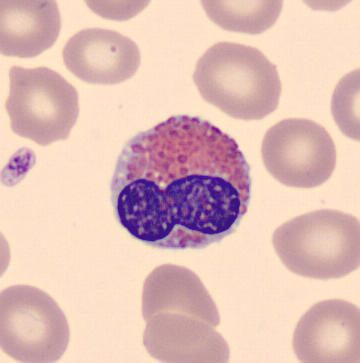

Eosinophil. Acquisition: Peripheral blood smear.